Image size 400×400 · peripheral blood film · 100× oil immersion:
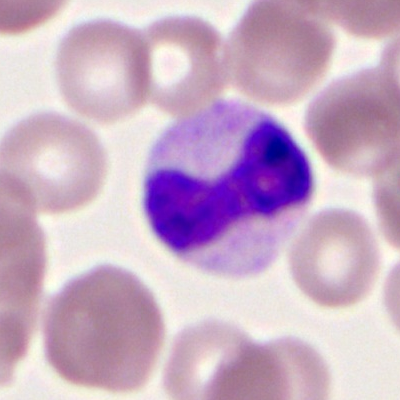

Q: What cell is this?
A: This is a neutrophil (segmented).